Peripheral blood smear. Cell of interest centered in the field. 100× objective, oil immersion:
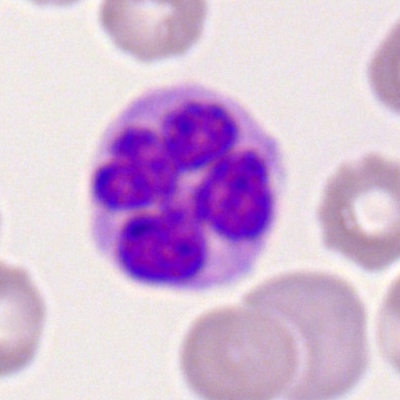 Q: Identify the cell.
A: This is a neutrophil (segmented).